Bone marrow smear:
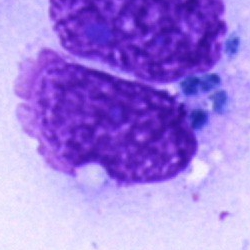The cell type is artifact.